Bone marrow smear: 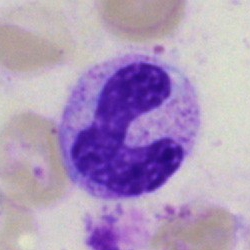 The cell shown is a band neutrophil.